Bone marrow smear.
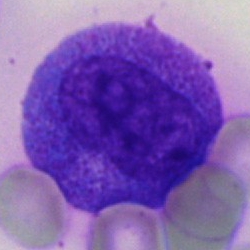 Cell at the center identified as a progranulocyte.